Bone marrow smear. Single-cell crop. 250×250 px:
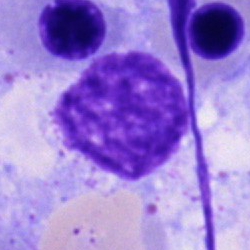

Q: What is shown here?
A: This is an artefact.